Bone marrow smear — 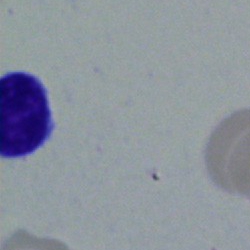 Q: What is the morphological classification of this cell?
A: Lymphocyte.